Bone marrow aspirate smear: 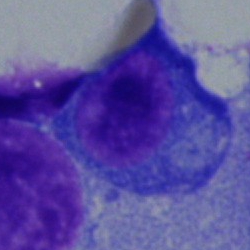 A plasma cell.